Bone marrow smear:
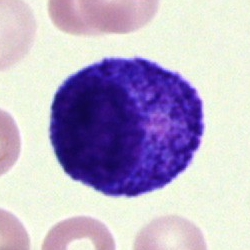
Showing a nucleated red cell.